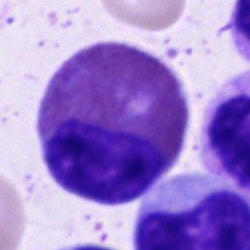

Bone marrow aspirate smear, cell at the center — eosinophil.